Peripheral blood smear
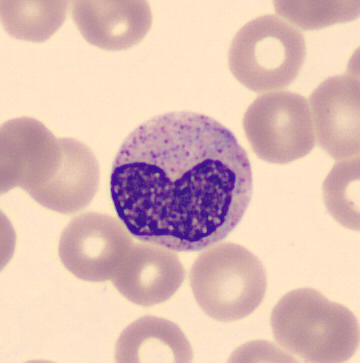 Metamyelocyte.